40× oil immersion; bone marrow smear: 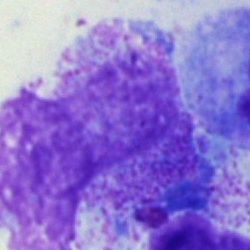
The cell shown is an artifact.